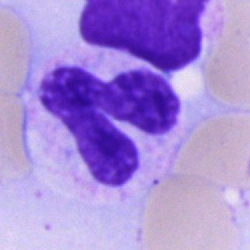

{"cell_type": "band neutrophil"}